Bone marrow aspirate smear
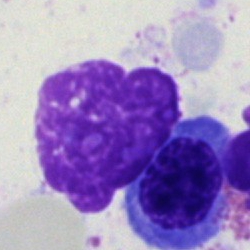Cell at the center identified as an artifact.